Bone marrow aspirate smear; 250 by 250 pixels: 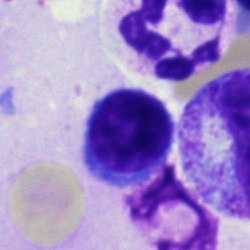
Specimen: bone marrow smear.
Classification: lymphocyte.